Bone marrow smear — 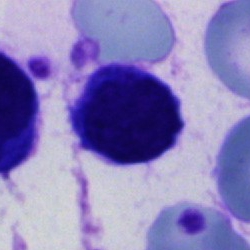

Classification — unidentifiable cell.